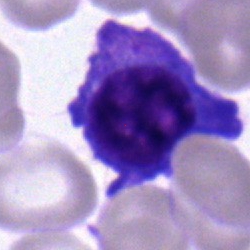 Cell type — plasmacyte.